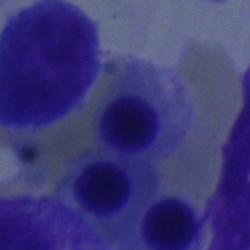 The cell type is normoblast.